Bone marrow smear · Pappenheim-stained
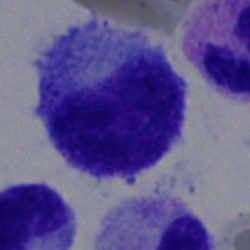
The cell shown is a promyelocyte.